Bone marrow smear: 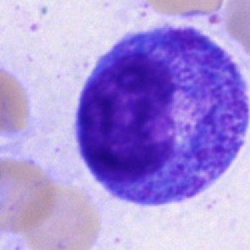Promyelocyte.